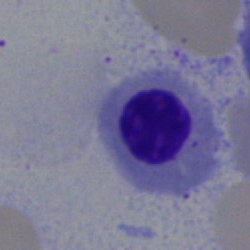 Cell type = nucleated red blood cell.